Bone marrow smear:
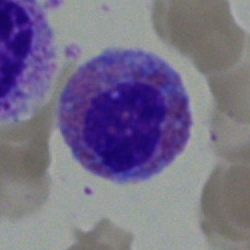Q: What type of cell is this?
A: Eosinophil.